Bone marrow aspirate smear · May-Grünwald-Giemsa/Pappenheim stain · 250×250 px:
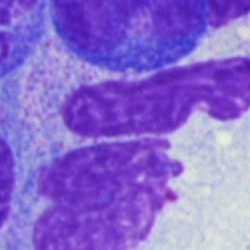
Morphological class: artefact.